250×250 px; bone marrow smear: 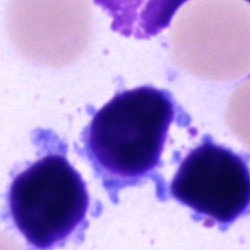 The cell shown is a lymphocyte.